Bone marrow smear. Brightfield, 40× oil-immersion objective
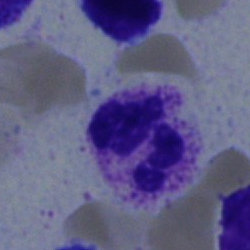 Cell at the center identified as a segmented neutrophil.